Field centered on one cell; bone marrow aspirate smear — 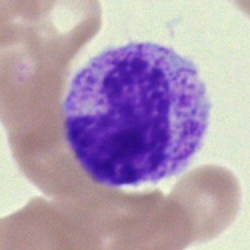This is a metamyelocyte.